Bone marrow smear — 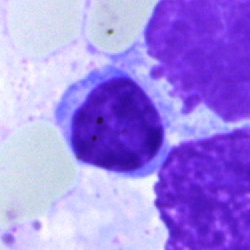
The cell shown is a lymphocyte.